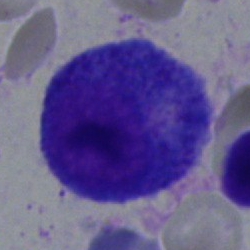
Morphology — progranulocyte.